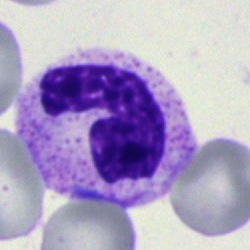 Q: Which cell type is shown here?
A: It is a polymorphonuclear neutrophil.